Bone marrow smear · Pappenheim-stained: 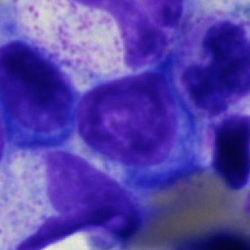

The cell is plasmacyte.